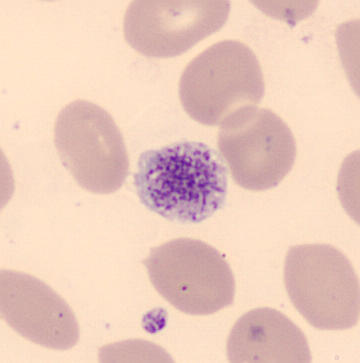
Morphology — platelet. Preparation: CellaVision DM96 · peripheral blood smear · MGG stain.